250 by 250 pixels. 40× objective, oil immersion. Bone marrow smear
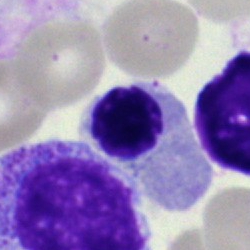
The cell shown is an erythroblast.